40× oil immersion · bone marrow smear
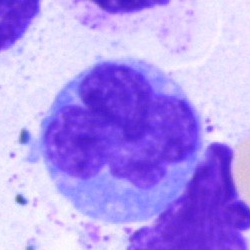 The classification is monocyte.